Bone marrow aspirate smear: 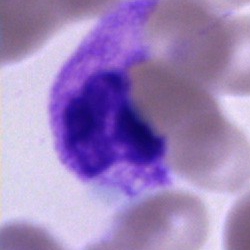
Cell type — neutrophil (segmented).